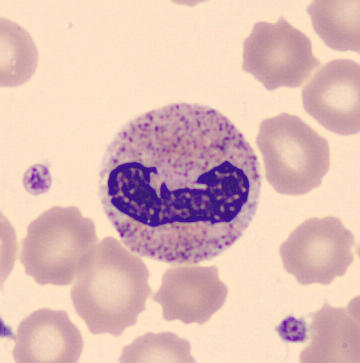 Preparation: May-Grünwald-Giemsa-stained; peripheral blood film.

Cell type: segmented neutrophil.